Bone marrow aspirate smear
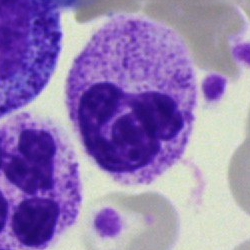 {"cell_type": "segmented neutrophil", "lineage": "myeloid"}